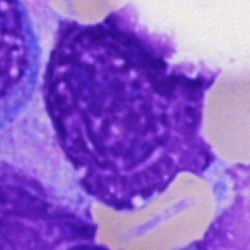

Bone marrow aspirate smear, cell at the center — artefact.